Field centered on one cell. Bone marrow smear:
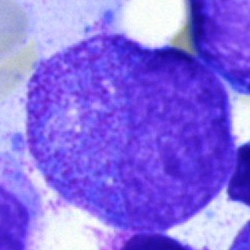 Classification — promyelocyte.